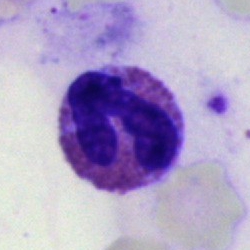Eosinophil.